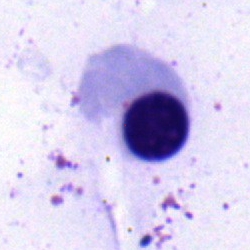

Morphological class: nucleated red cell.